360×363. Peripheral blood smear: 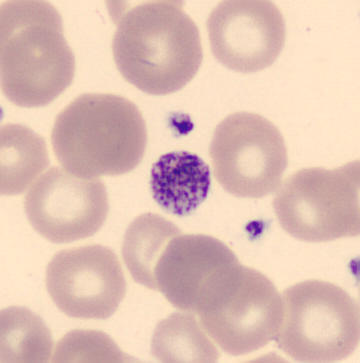

Q: What is shown here?
A: It is a platelet.